Bone marrow smear
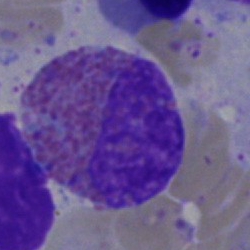Specimen: bone marrow smear.
Cell type: eosinophil.